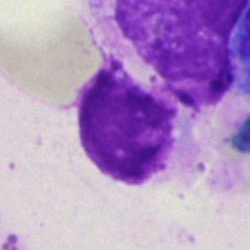
Q: What is shown here?
A: Artifact.